Bone marrow smear — 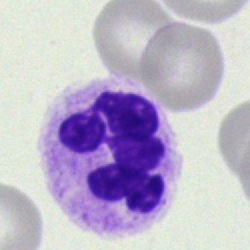 Cell — polymorphonuclear neutrophil.